Bone marrow aspirate smear · field centered on one cell · May-Grünwald-Giemsa stain:
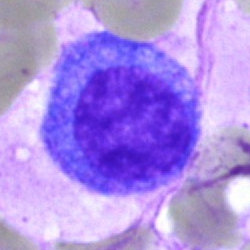Promyelocyte.